Bone marrow smear.
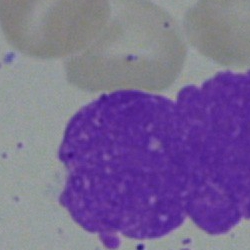

Morphology — artefact.